Bone marrow aspirate smear
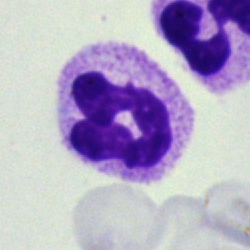 This is a polymorphonuclear neutrophil.